M8 digital microscope (Precipoint), 100× oil immersion; peripheral blood smear.
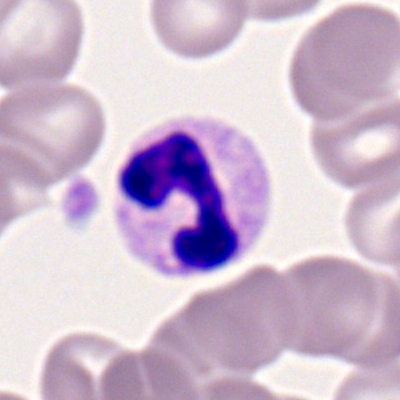
This is a polymorphonuclear neutrophil.